May-Grünwald-Giemsa/Pappenheim stain; bone marrow smear
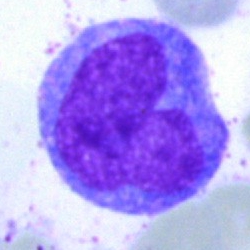 Morphological class: monocyte.